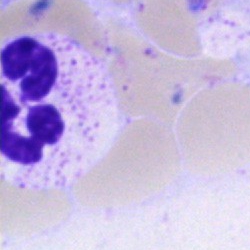 Morphology consistent with a segmented neutrophil.